Bone marrow aspirate smear — 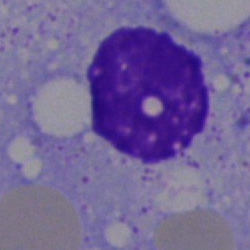 Showing an artefact.